Bone marrow smear; 250×250: 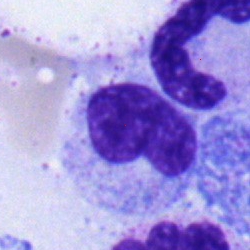Morphological class = metamyelocyte.